Bone marrow aspirate smear
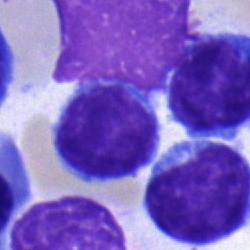Q: Which cell type is shown here?
A: Lymphocyte.